Bone marrow aspirate smear — 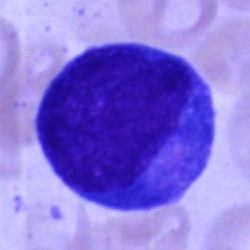

Morphology → blast cell.